Bone marrow aspirate smear — 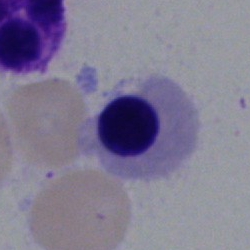Specimen: bone marrow smear.
Classification: nucleated red cell.
Lineage: erythroid.